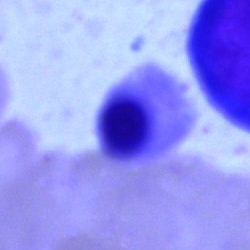

Showing a normoblast.